Bone marrow smear:
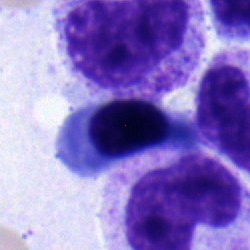
{"cell_type": "nucleated red blood cell", "lineage": "erythroid"}